Bone marrow aspirate smear
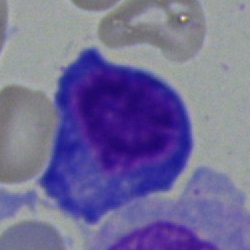 Specimen: bone marrow smear.
Cell type: proerythroblast.